Bone marrow aspirate smear: 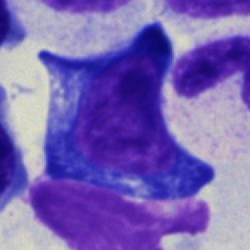
Pronormoblast.